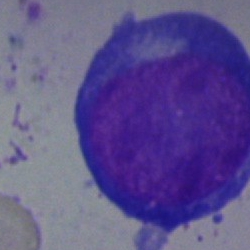
Q: What is the morphological classification of this cell?
A: A pronormoblast.